250×250 px; bone marrow aspirate smear
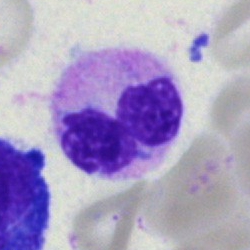 Cell type: neutrophil (segmented).